Bone marrow smear; Pappenheim-stained; 40× objective, oil immersion — 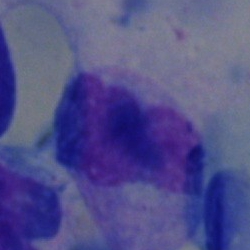Cell at the center identified as an artifact.